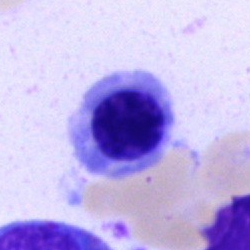Specimen: bone marrow aspirate smear.
Classification: normoblast.